Bone marrow smear.
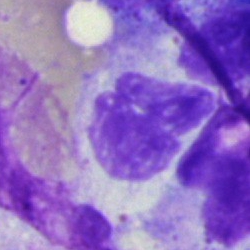 Specimen: bone marrow aspirate smear.
Cell type: segmented neutrophil.
Lineage: myeloid.